May-Grünwald-Giemsa stain; 250×250 px; bone marrow smear
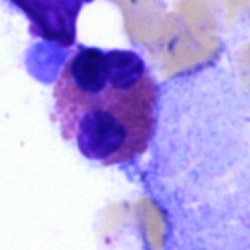

{"cell_type": "eosinophilic granulocyte"}